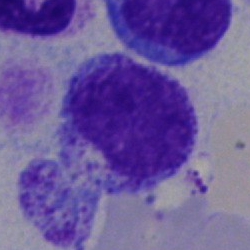
A myelocyte on a bone marrow smear.